Peripheral blood film; image size 400×400; field centered on one cell:
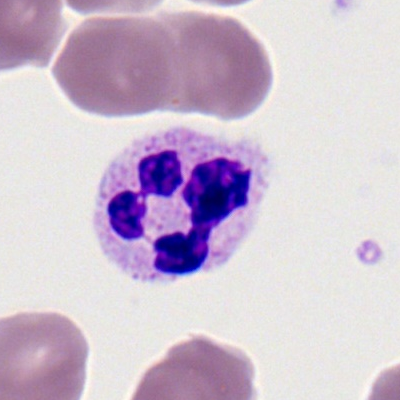 Neutrophil (segmented).